Field centered on one cell; bone marrow smear; May-Grünwald-Giemsa stain: 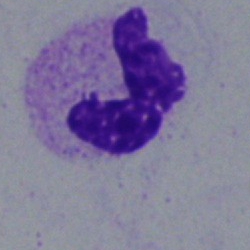

Q: Which cell type is shown here?
A: This is a segmented neutrophil.